Bone marrow smear · cropped around one cell — 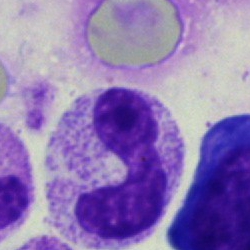 Morphology consistent with a stab cell.